MGG-stained · bone marrow aspirate smear
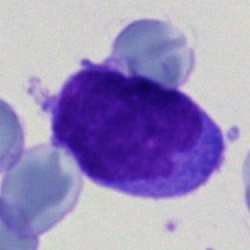Morphological class: blast.